Field centered on one cell; bone marrow smear — 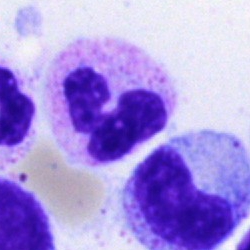 This is a neutrophil (segmented).